Bone marrow smear · May-Grünwald-Giemsa stain:
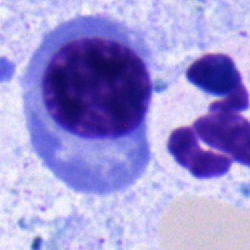The classification is nucleated red cell.